Bone marrow smear. Image size 250×250
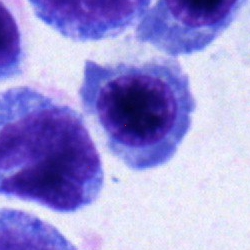

Cell type: erythroblast.